Bone marrow smear.
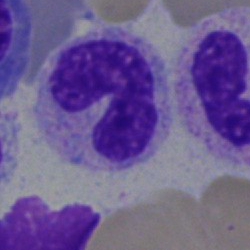

Impression — stab cell.